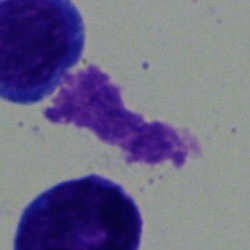 Q: What is shown here?
A: It is an artifact.